Bone marrow smear — 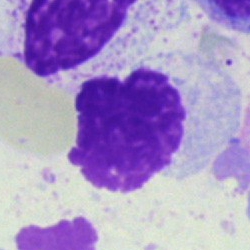

Morphological class: artifact.